Bone marrow aspirate smear.
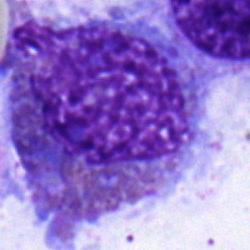

Cell type = eosinophilic granulocyte.